Peripheral blood film.
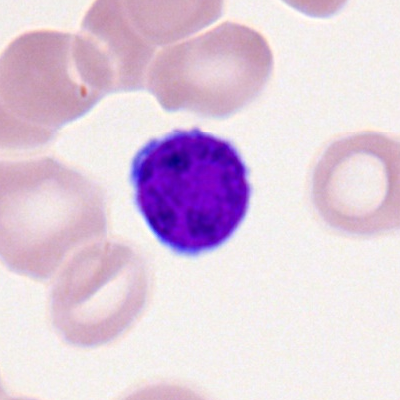

The cell type is typical lymphocyte.